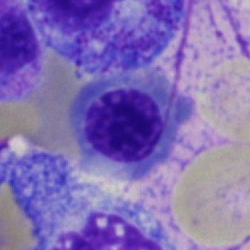

Bone marrow smear showing a nucleated red blood cell.